Image size 400×400. Peripheral blood smear:
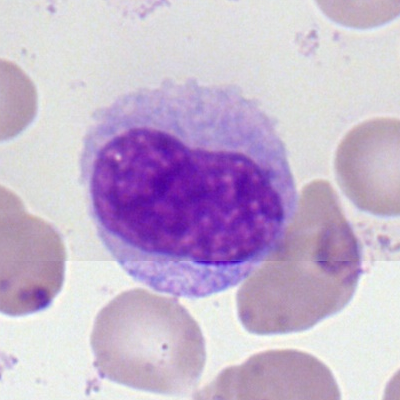

Morphology — monocyte.